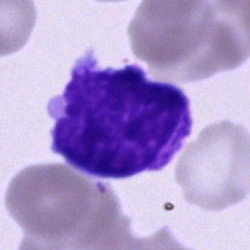

{"cell_type": "lymphocyte", "lineage": "lymphoid"}